May-Grünwald-Giemsa/Pappenheim stain. Bone marrow smear — 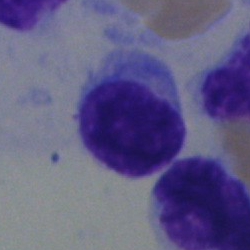

Cell = hairy cell.